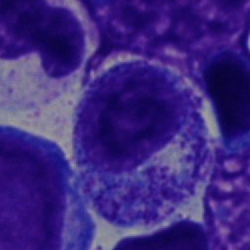 Specimen: bone marrow aspirate smear.
Classification: myelocyte.
Lineage: myeloid.